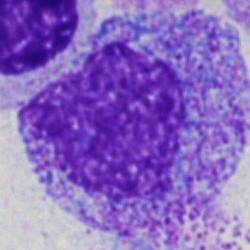
Morphology → progranulocyte.